Bone marrow smear
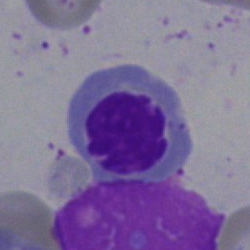

Cell: erythroblast.